40× objective, oil immersion. Cell of interest centered in the field. Bone marrow aspirate smear — 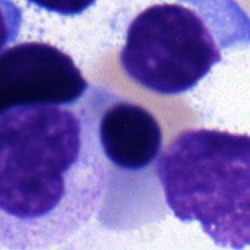Morphological class: nucleated red cell.